40× objective, oil immersion; cropped around one cell; bone marrow aspirate smear
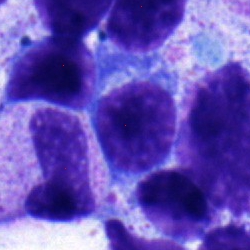

The cell shown is an erythroblast.